Bone marrow aspirate smear:
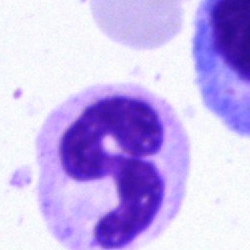

The cell shown is a neutrophil (segmented).